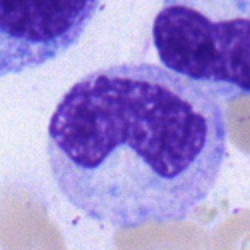

Q: Which cell type is shown here?
A: A neutrophil (band).